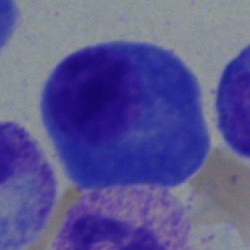
Specimen: bone marrow aspirate smear.
Morphological class: plasmacyte.